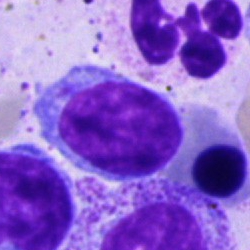Classification: lymphocyte.